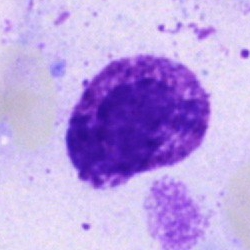Q: What is shown here?
A: This is an artefact.